Single-cell crop. Peripheral blood film
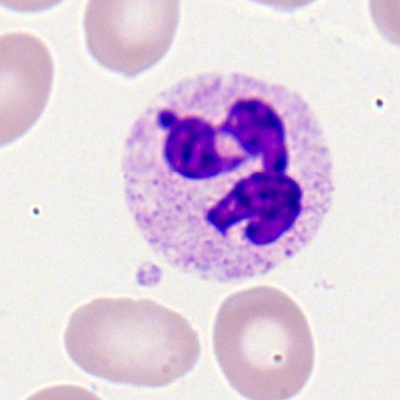

This is a segmented neutrophil.